Bone marrow smear:
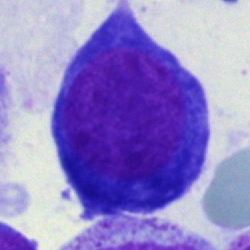Proerythroblast.